May-Grünwald-Giemsa/Pappenheim stain; bone marrow smear; 40× oil immersion:
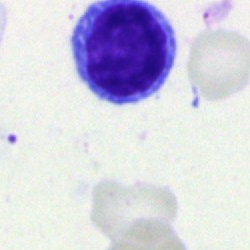 {"cell_type": "lymphocyte"}